Bone marrow aspirate smear.
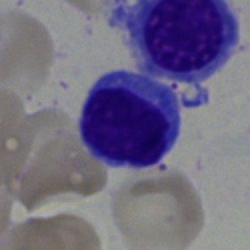
Impression → lymphocyte.